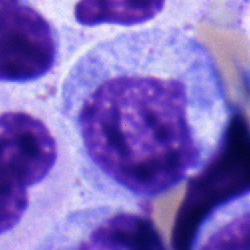 Q: Which cell type is shown here?
A: This is a progranulocyte.